May-Grünwald-Giemsa/Pappenheim stain; bone marrow smear:
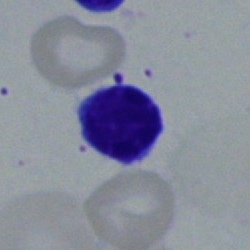 Specimen: bone marrow aspirate smear.
Morphological class: lymphocyte.
Lineage: lymphoid.